Bone marrow smear.
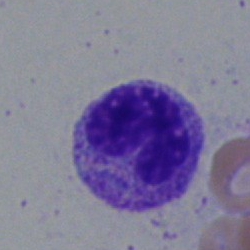

The classification is band-form neutrophil.